Bone marrow aspirate smear · 250×250 · MGG-stained.
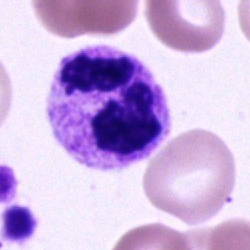

Q: What cell is this?
A: This is a polymorphonuclear neutrophil.